Peripheral blood smear · Romanowsky-type stain:
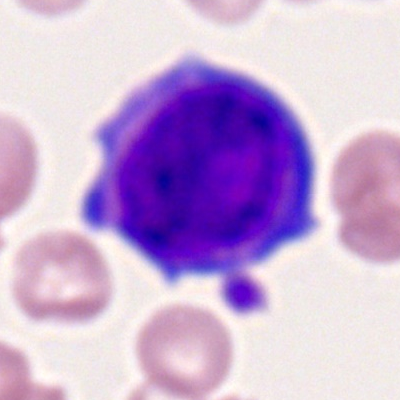
Morphology consistent with a myeloid blast.